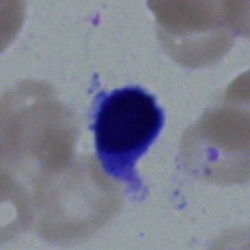

Specimen: bone marrow aspirate smear.
Cell: lymphocyte.
Lineage: lymphoid.